Bone marrow aspirate smear: 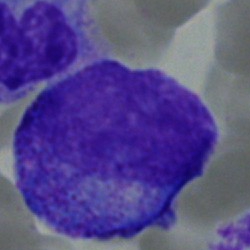A progranulocyte.